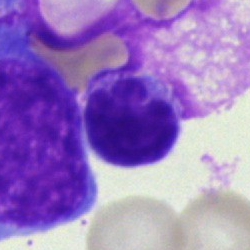 Classification: lymphocyte.